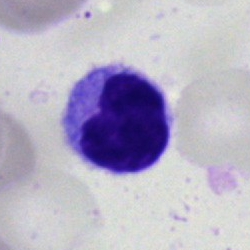

Cell type = lymphocyte.